Bone marrow aspirate smear:
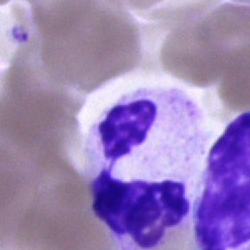Segmented neutrophil.